Bone marrow smear — 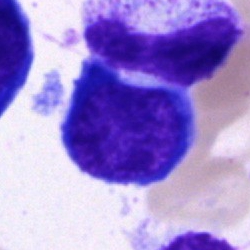 The cell type is nucleated red cell.